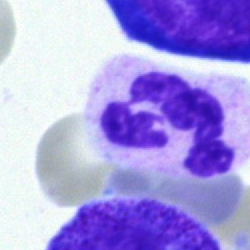
{"cell_type": "neutrophil (segmented)"}